MGG-stained; bone marrow aspirate smear.
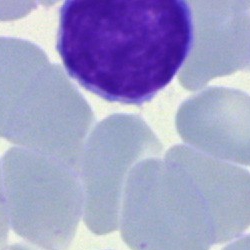

Q: What is shown here?
A: Artefact.